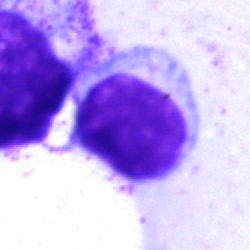

Q: Which cell type is shown here?
A: A lymphocyte.